Bone marrow aspirate smear:
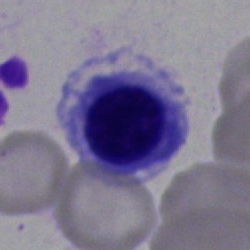Impression → nucleated red cell.